Brightfield, 40× oil-immersion objective; cropped around one cell; bone marrow smear:
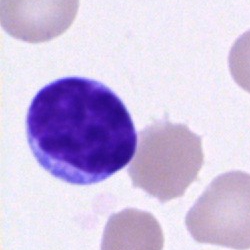
Showing a lymphocyte.